Peripheral blood film; 400×400; M8 digital microscope (Precipoint), 100× oil immersion
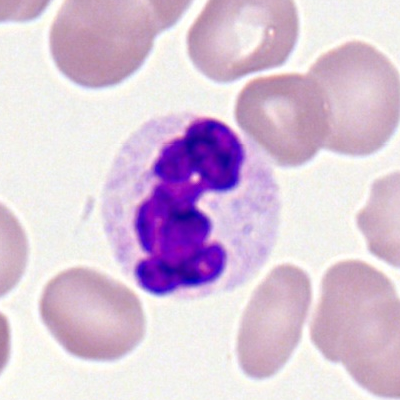Q: What is shown here?
A: A neutrophil (segmented).